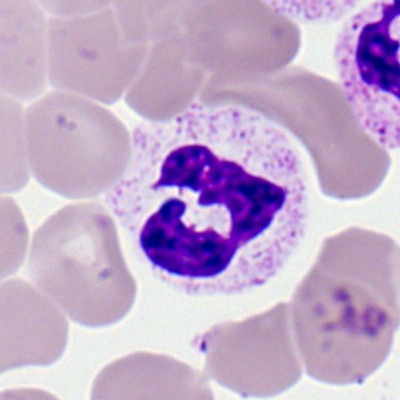 Peripheral blood smear showing a neutrophil (segmented).